Bone marrow smear: 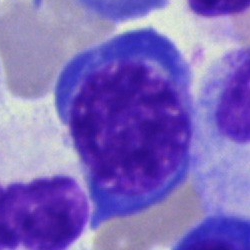

This is an erythroblast.